Brightfield, 100× oil-immersion objective; peripheral blood smear; cell of interest centered in the field.
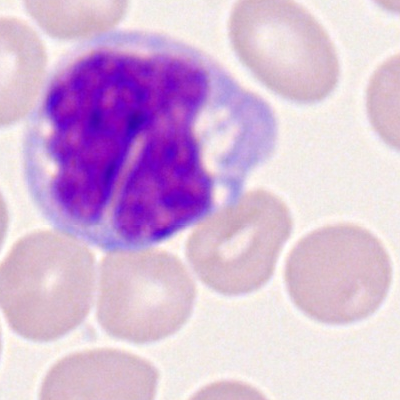
Morphology — monocyte.